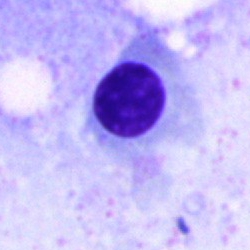

This is a nucleated red blood cell.